Peripheral blood smear
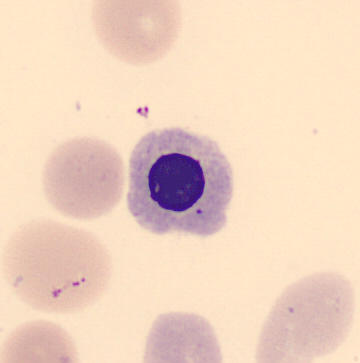The cell is erythroblast.